Bone marrow smear: 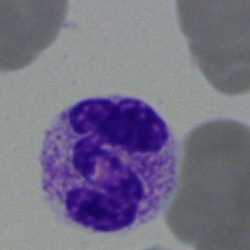

Classification = segmented neutrophil.